Bone marrow smear
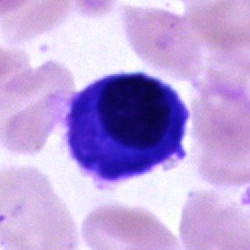 {"cell_type": "plasma cell"}